Bone marrow aspirate smear — 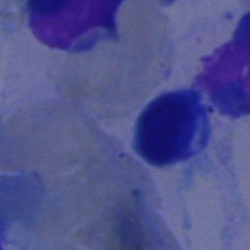 Q: Identify the cell.
A: Lymphocyte.